Image size 250×250; bone marrow smear: 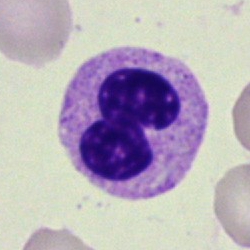Classification = neutrophil (band).